Bone marrow aspirate smear — 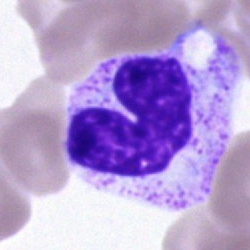 The morphological class is neutrophil (band).